Bone marrow smear; brightfield, 40× oil-immersion objective; 250×250:
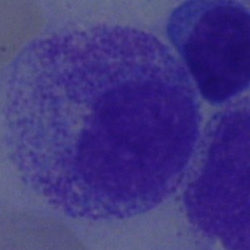
Specimen: bone marrow smear.
Morphological class: myelocyte.
Lineage: myeloid.